Bone marrow smear.
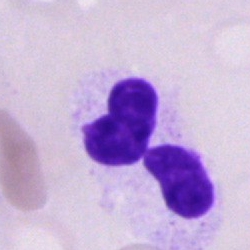

Cell = neutrophil (segmented).